Image size 250×250 · 40× objective, oil immersion · bone marrow smear.
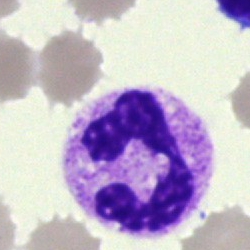Impression — neutrophil (segmented).